Field centered on one cell; bone marrow smear — 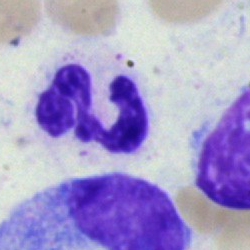
Morphology — segmented neutrophil.